Bone marrow smear. Image size 250×250.
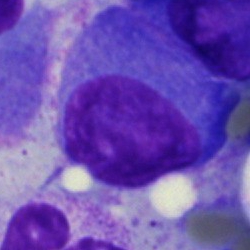
Morphological class = plasma cell.